Brightfield, 40× oil-immersion objective. Bone marrow aspirate smear
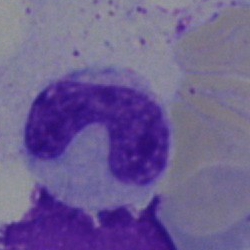
This is a band-form neutrophil.